Bone marrow aspirate smear: 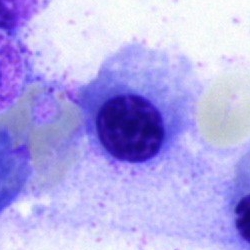
Q: What is shown here?
A: A basophil.